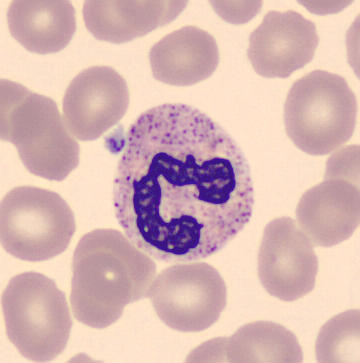 Preparation: Peripheral blood film; automated cell imaging (CellaVision DM96); cell of interest centered in the field.

Morphological class: neutrophil (segmented).